Bone marrow smear:
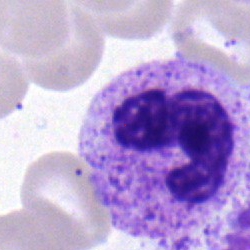 Cell at the center identified as a neutrophil (segmented).